Bone marrow smear: 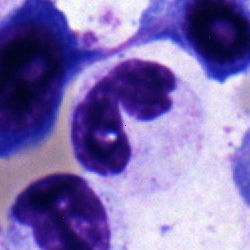Q: Which cell type is shown here?
A: This is a neutrophil (band).